Bone marrow smear.
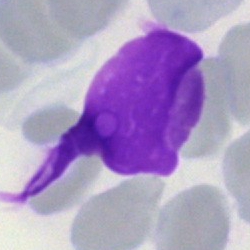Cell at the center identified as an artefact.